Bone marrow smear · image size 250×250
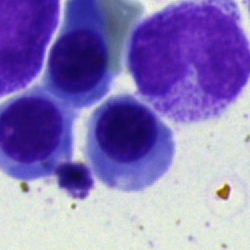

Q: What is the morphological classification of this cell?
A: It is a nucleated red cell.